Bone marrow aspirate smear.
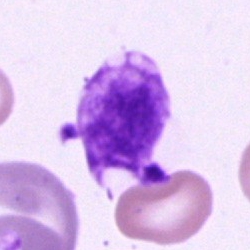{"cell_type": "artefact"}